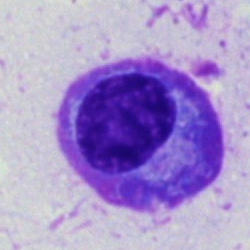
Q: Which cell type is shown here?
A: This is a plasma cell.